Bone marrow aspirate smear: 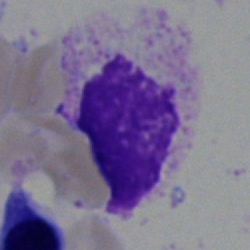

The morphological class is artefact.